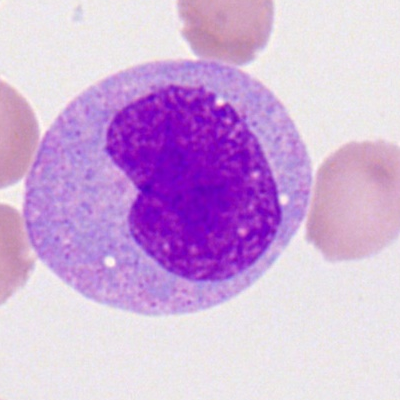 A monocyte.